Bone marrow smear.
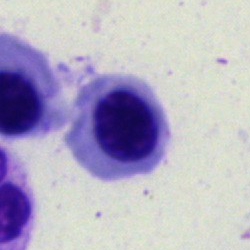The cell is nucleated red blood cell.